Bone marrow aspirate smear: 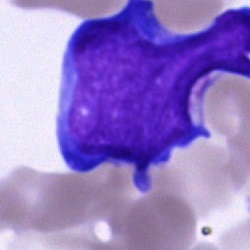
This is a blast cell.